Bone marrow smear
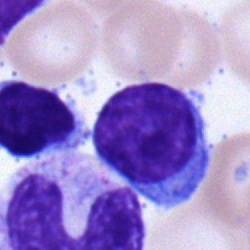

Q: What is shown here?
A: This is a lymphocyte.